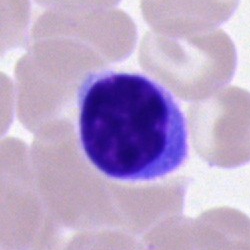
Morphology consistent with a lymphocyte.